Bone marrow smear. MGG-stained.
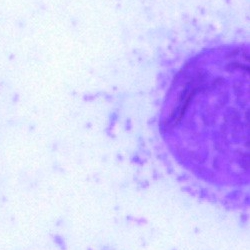
Specimen: bone marrow smear.
Cell type: artifact.